Single-cell crop. Bone marrow smear. 250×250.
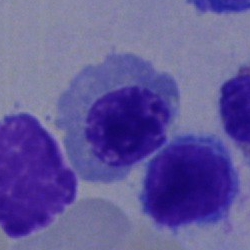

Specimen: bone marrow smear.
Cell: nucleated red blood cell.